Bone marrow aspirate smear. MGG-stained: 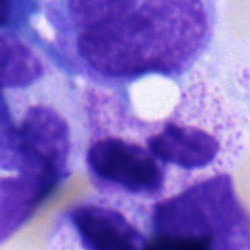 The cell shown is a monocyte.